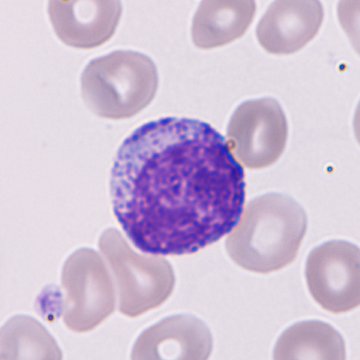

Specimen: peripheral blood film.
Classification: granulocyte precursor.